May-Grünwald-Giemsa stain; bone marrow aspirate smear; single-cell crop: 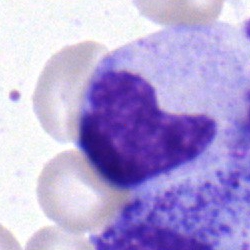
Impression — myelocyte.